Cell of interest centered in the field. Image size 250×250. Bone marrow smear — 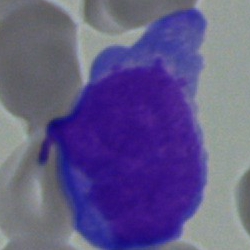 Blast.